Brightfield, 40× oil-immersion objective. Bone marrow smear. Pappenheim-stained.
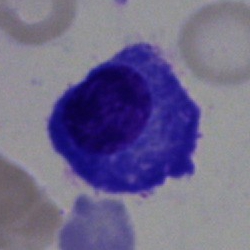

Cell at the center identified as a plasmacyte.